May-Grünwald-Giemsa stain. Bone marrow smear. 250 by 250 pixels.
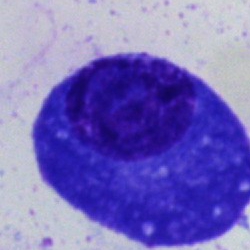

The classification is plasma cell.